Cropped around one cell; bone marrow smear — 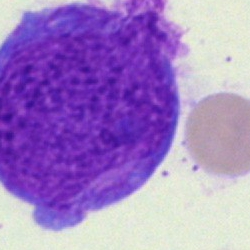Morphology → artifact.